Bone marrow aspirate smear; 40× objective, oil immersion:
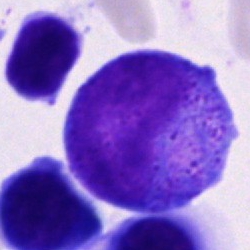
Morphology — promyelocyte.